250×250. Bone marrow smear
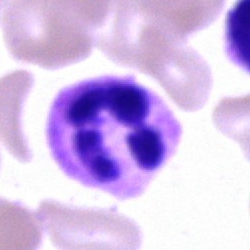 Classification: polymorphonuclear neutrophil.